Bone marrow aspirate smear: 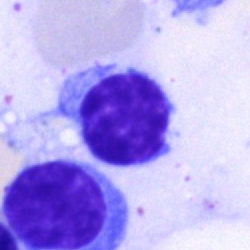
The cell is lymphocyte.